Bone marrow aspirate smear:
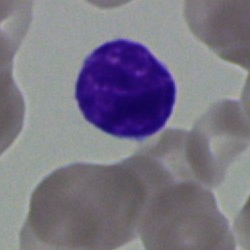 Cell type — lymphocyte.